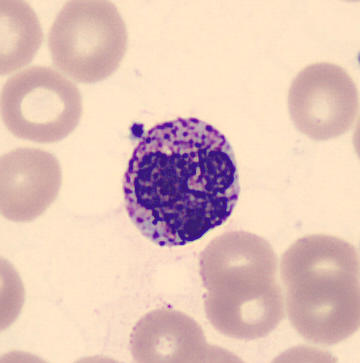
Morphology → basophilic granulocyte.

Acquisition: Peripheral blood film; May Grünwald-Giemsa stain.